Bone marrow smear · 250×250.
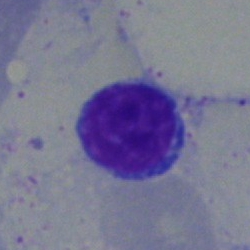
Q: What is shown here?
A: It is a lymphocyte.